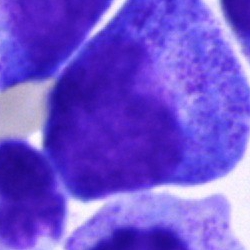

{"cell_type": "promyelocyte", "lineage": "myeloid"}